Pappenheim-stained; bone marrow smear: 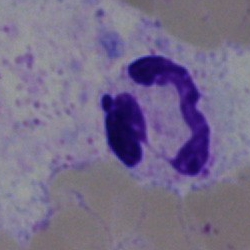

Specimen: bone marrow aspirate smear.
Cell type: segmented neutrophil.
Lineage: myeloid.